Peripheral blood film. Cropped around one cell. Romanowsky-stained — 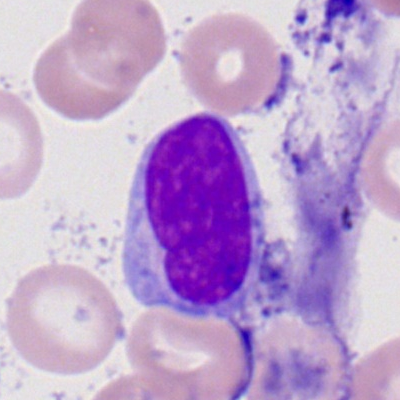
A lymphocyte.